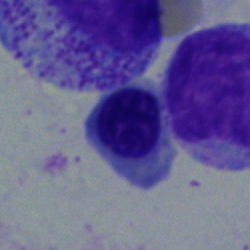Morphological class — erythroblast.